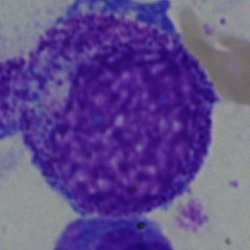 Impression — promyelocyte.